Bone marrow smear:
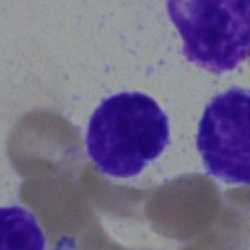
Specimen: bone marrow aspirate smear.
Classification: lymphocyte.
Lineage: lymphoid.